Bone marrow smear · 40× objective, oil immersion.
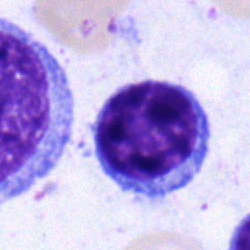
Impression — lymphocyte.